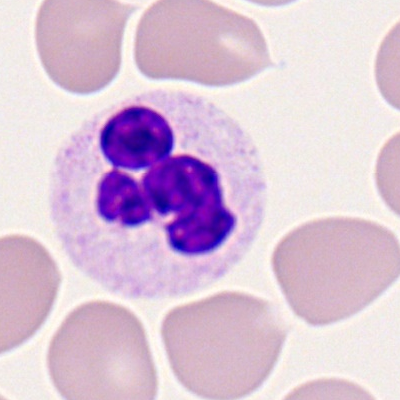

Morphological class: segmented neutrophil.